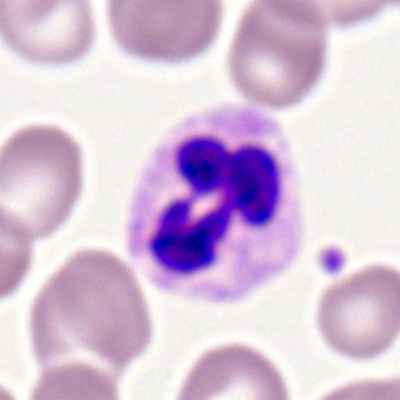
The cell shown is a neutrophil (segmented).